Peripheral blood smear · single-cell crop · Romanowsky-stained:
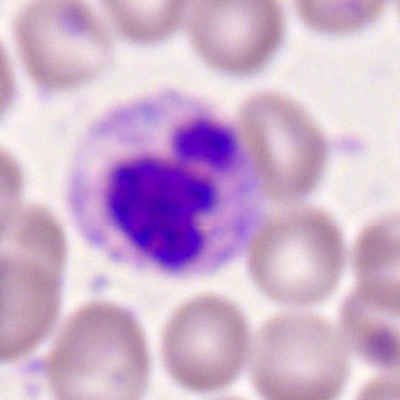
The morphological class is polymorphonuclear neutrophil.